Brightfield, 40× oil-immersion objective; bone marrow aspirate smear: 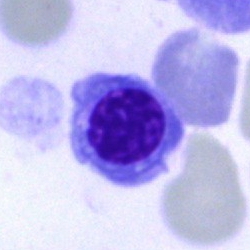{"cell_type": "erythroblast", "lineage": "erythroid"}